Bone marrow smear.
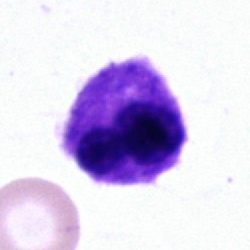
Q: What is the morphological classification of this cell?
A: An unidentifiable cell.